Bone marrow smear; 250×250.
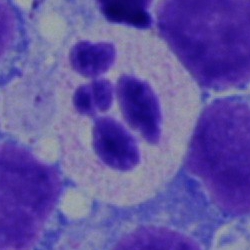 Morphological class — segmented neutrophil.